Peripheral blood film:
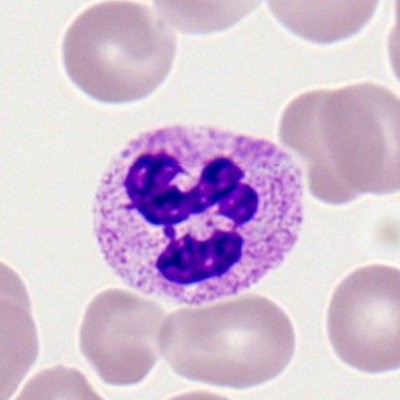Segmented neutrophil.